250×250 · bone marrow aspirate smear · May-Grünwald-Giemsa stain.
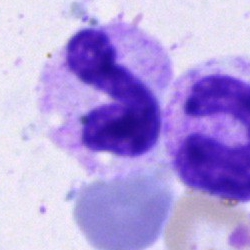 Morphology → neutrophil (segmented).